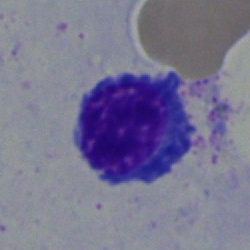A nucleated red cell on a bone marrow smear.